Peripheral blood film.
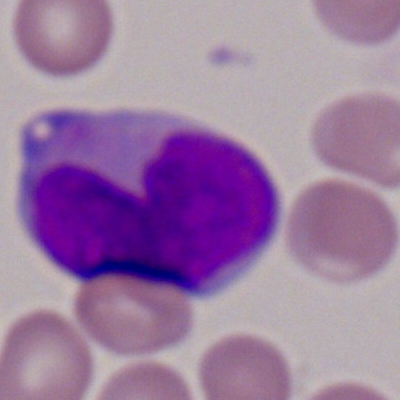 Specimen: peripheral blood smear.
Classification: myeloblast.
Lineage: myeloid.